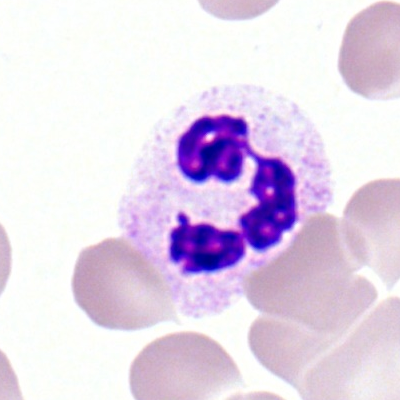
Specimen: peripheral blood film.
Classification: polymorphonuclear neutrophil.